Bone marrow aspirate smear.
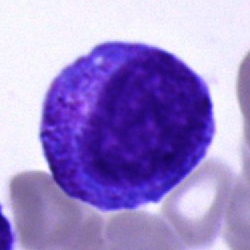
Progranulocyte.